Bone marrow aspirate smear:
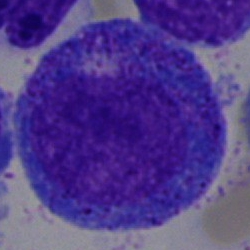 Progranulocyte.